Bone marrow aspirate smear · MGG-stained · cropped around one cell — 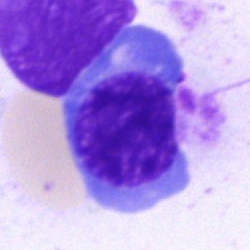

Cell: nucleated red blood cell.